Bone marrow aspirate smear.
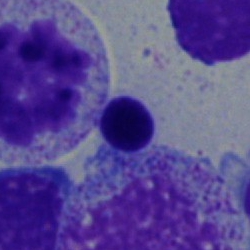

Showing a nucleated red cell.